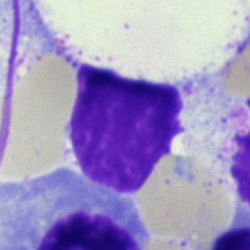

Artefact.